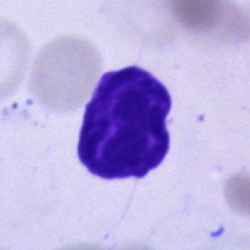
Bone marrow aspirate smear, cell at the center — artefact.